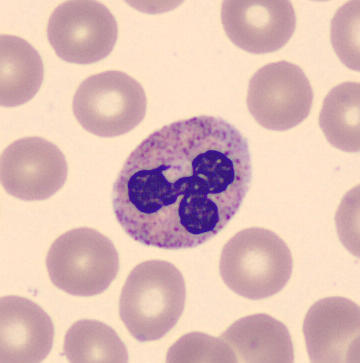

The cell shown is a segmented neutrophil. Image: Peripheral blood smear.